Peripheral blood smear — 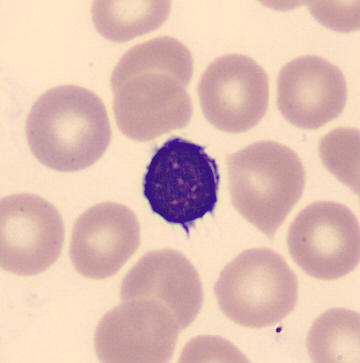
The cell type is lymphocyte.